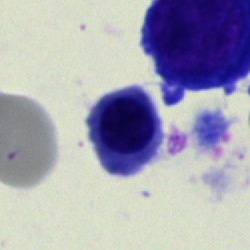
Bone marrow aspirate smear, cell at the center — normoblast.